Bone marrow aspirate smear
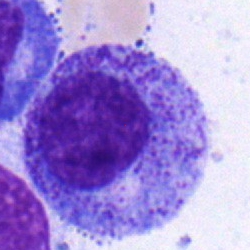
A promyelocyte.